250×250 px · bone marrow aspirate smear · 40× oil immersion.
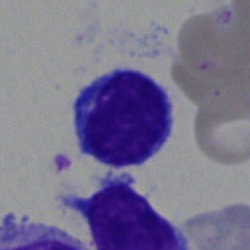The morphological class is lymphocyte.